Bone marrow aspirate smear; 250×250; 40× objective, oil immersion — 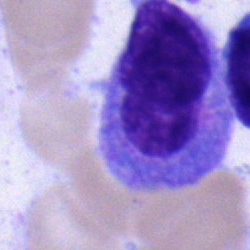 Q: What type of cell is this?
A: This is a monocyte.